Bone marrow aspirate smear: 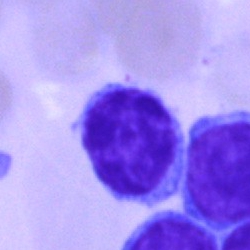Specimen: bone marrow smear.
Cell: lymphocyte.